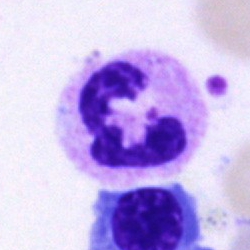Morphology consistent with a polymorphonuclear neutrophil.